Bone marrow aspirate smear:
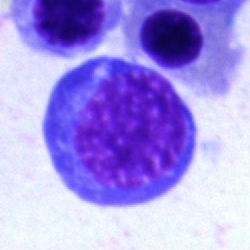 Specimen: bone marrow aspirate smear.
Classification: erythroblast.